Bone marrow aspirate smear · brightfield microscopy, 40× oil immersion — 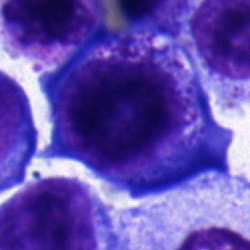The cell shown is a progranulocyte.